Cell of interest centered in the field · bone marrow aspirate smear · May-Grünwald-Giemsa/Pappenheim stain:
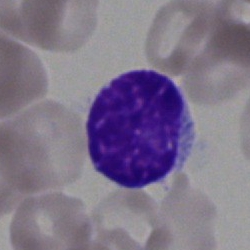 Classification = lymphocyte.